250×250. Cell of interest centered in the field. Bone marrow aspirate smear — 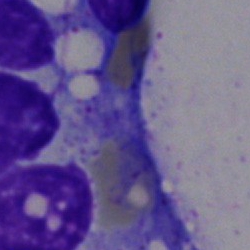 Impression — artefact.